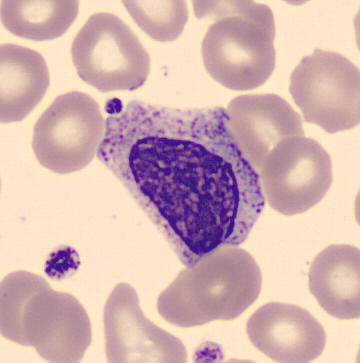
Specimen: peripheral blood film.
Cell: myelocyte.
Preparation: Cell of interest centered in the field; 360×363 px.